Bone marrow smear. Brightfield microscopy, 40× oil immersion. Single-cell crop: 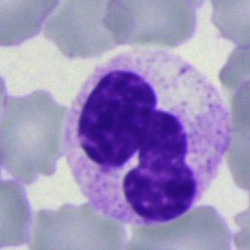
Q: What is the morphological classification of this cell?
A: Segmented neutrophil.